May-Grünwald-Giemsa stain · bone marrow smear · image size 250×250 — 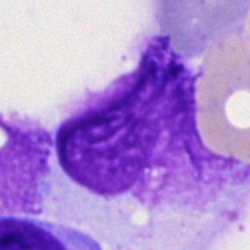 The cell shown is an artefact.